Cell of interest centered in the field. Bone marrow aspirate smear: 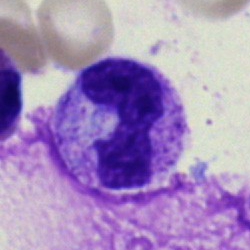 Cell — polymorphonuclear neutrophil.